Cropped around one cell · bone marrow aspirate smear — 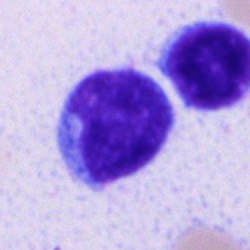 A lymphocyte.